Single-cell crop; bone marrow aspirate smear; MGG-stained:
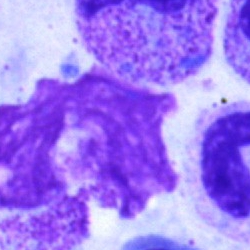
Impression — artifact.